Peripheral blood film
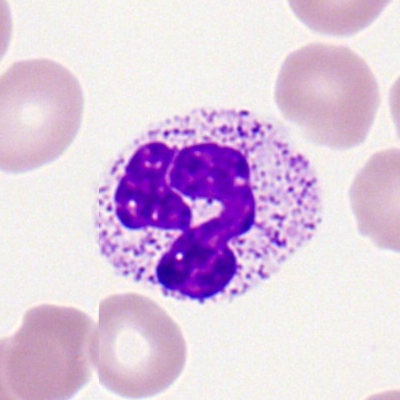 The cell shown is a segmented neutrophil.